Bone marrow aspirate smear
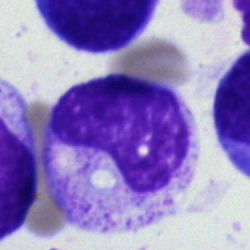 The cell shown is a metamyelocyte.